Bone marrow smear. 40× oil immersion.
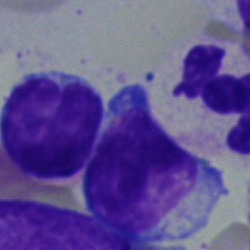
Cell type: lymphocyte.